Brightfield, 40× oil-immersion objective; bone marrow smear: 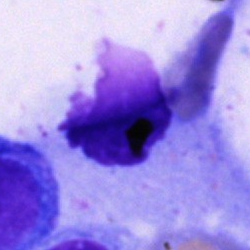

Q: What is shown here?
A: Artifact.